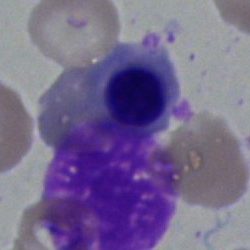

Morphology → erythroblast.